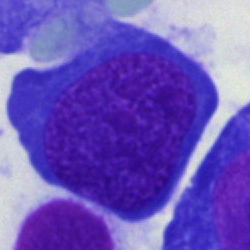 Morphological class = proerythroblast.